Pappenheim-stained. Bone marrow aspirate smear:
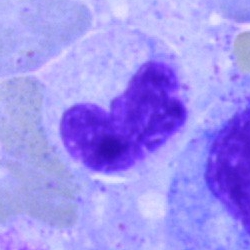 Showing a band neutrophil.